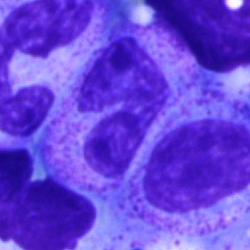Showing a band-form neutrophil.